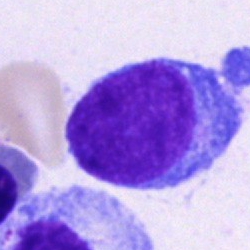
Showing a blast cell.